May-Grünwald-Giemsa stain; bone marrow smear: 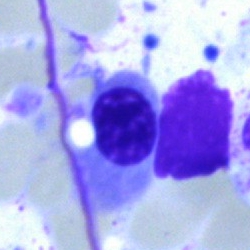Cell: erythroblast.